Cropped around one cell; bone marrow aspirate smear.
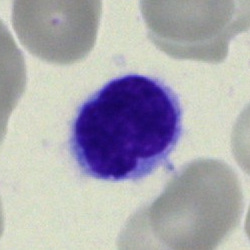

Classification: hairy cell.